MGG-stained · bone marrow smear — 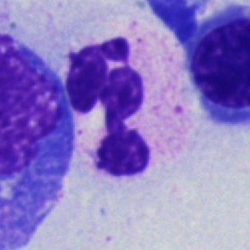 Classification — neutrophil (segmented).